Bone marrow smear — 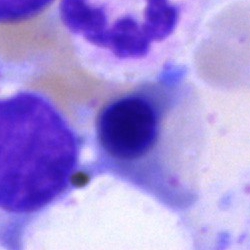

Nucleated red blood cell.